Cell of interest centered in the field; bone marrow aspirate smear: 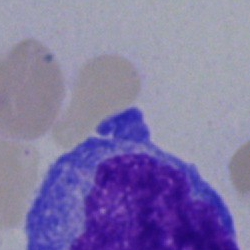 Specimen: bone marrow smear.
Cell type: unidentifiable cell.